Bone marrow smear — 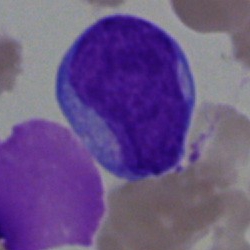
Showing a blast.